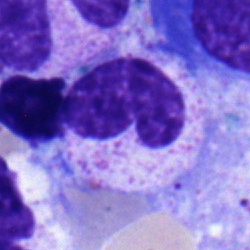

Q: What is the morphological classification of this cell?
A: It is a neutrophil (segmented).